Bone marrow smear: 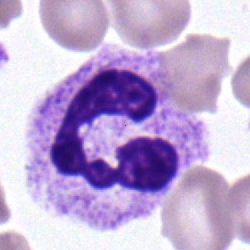

Q: Identify the cell.
A: Neutrophil (segmented).